Bone marrow smear
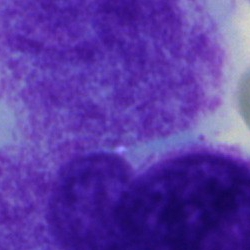 Q: What is shown here?
A: It is an artefact.